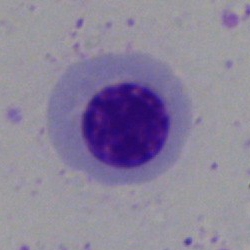
Showing a nucleated red blood cell.